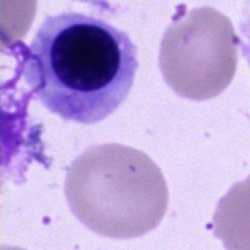

Cell type: nucleated red blood cell.